Brightfield microscopy, 40× oil immersion · bone marrow aspirate smear · May-Grünwald-Giemsa/Pappenheim stain — 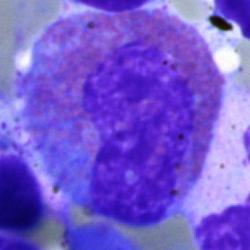The classification is eosinophil.